Bone marrow aspirate smear.
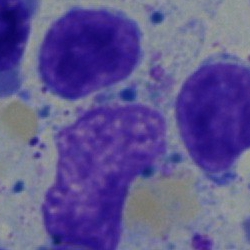

The classification is lymphocyte.